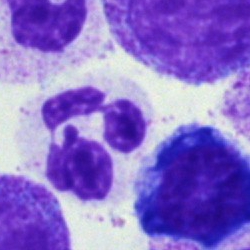 Cell = neutrophil (segmented).